Peripheral blood smear — 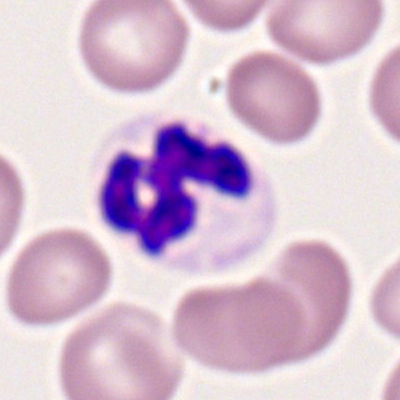
The cell type is segmented neutrophil.